250 by 250 pixels. Bone marrow smear. MGG-stained: 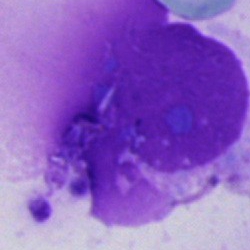Cell at the center identified as an artefact.